MGG-stained. 40× objective, oil immersion. Bone marrow smear: 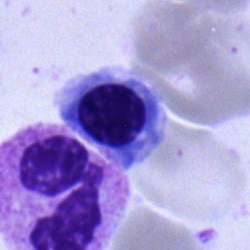Normoblast.